Bone marrow aspirate smear. 250 by 250 pixels. Pappenheim-stained: 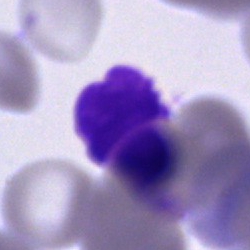
Cell = artefact.